Bone marrow smear
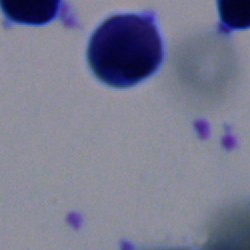 Impression — lymphocyte.